Brightfield, 40× oil-immersion objective; 250×250; bone marrow aspirate smear:
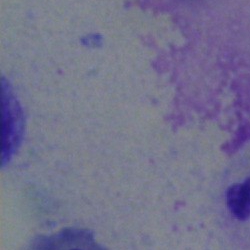

{"cell_type": "artifact"}